Bone marrow aspirate smear: 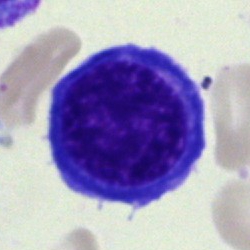

Cell type: normoblast.